Bone marrow smear. May-Grünwald-Giemsa/Pappenheim stain — 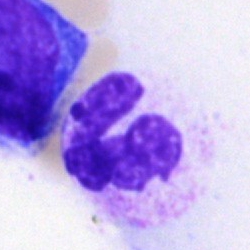 Showing a polymorphonuclear neutrophil.